40× objective, oil immersion; bone marrow aspirate smear.
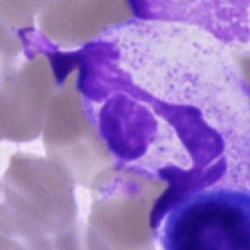
The classification is segmented neutrophil.